Bone marrow smear: 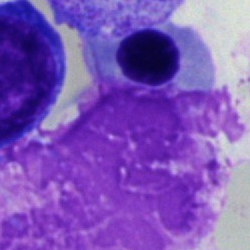

Morphological class — artefact.